Cell of interest centered in the field; brightfield microscopy, 40× oil immersion; bone marrow smear.
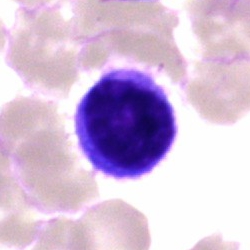 The cell type is lymphocyte.